Single-cell crop. Pappenheim-stained. Bone marrow aspirate smear — 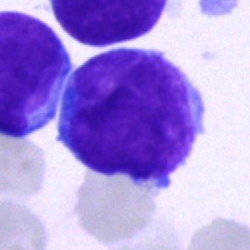Morphology — blast.